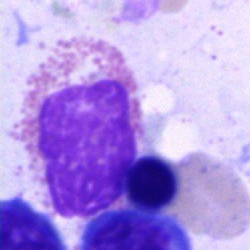{"cell_type": "eosinophil", "lineage": "myeloid"}